Bone marrow aspirate smear: 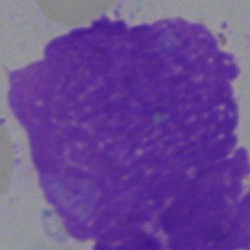Impression → artifact.